Bone marrow aspirate smear.
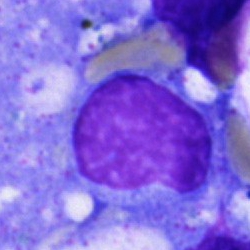

Cell type = blast cell.